Bone marrow smear.
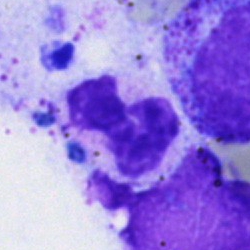 The cell type is polymorphonuclear neutrophil.